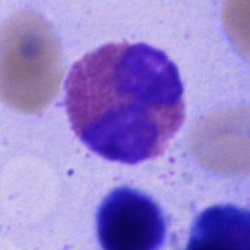 {"cell_type": "eosinophil"}